Bone marrow aspirate smear — 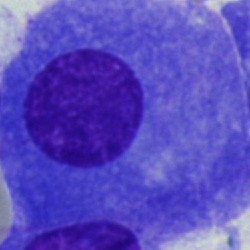

Q: What type of cell is this?
A: This is a plasma cell.